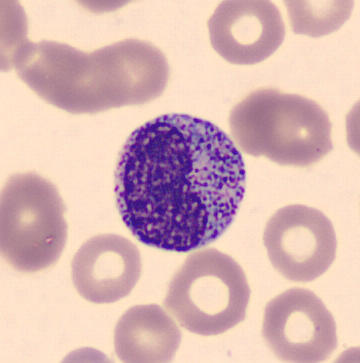Specimen: peripheral blood smear.
Morphological class: metamyelocyte.
Lineage: myeloid.